Bone marrow smear — 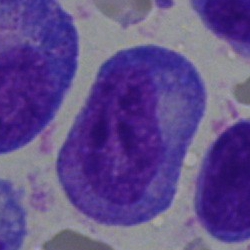
Morphology → progranulocyte.